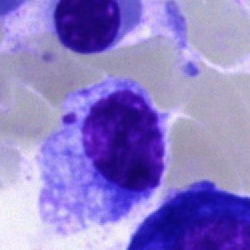 Q: What cell is this?
A: This is a normoblast.